Cropped around one cell. Peripheral blood smear
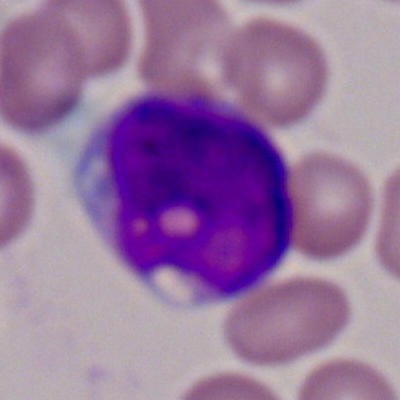Showing a myeloblast.